Bone marrow smear
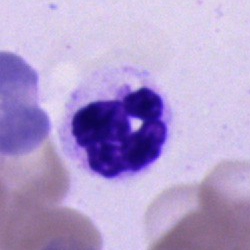Classification — segmented neutrophil.